40× objective, oil immersion; 250 by 250 pixels; bone marrow smear:
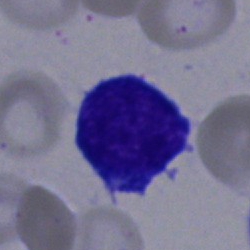 A lymphocyte.